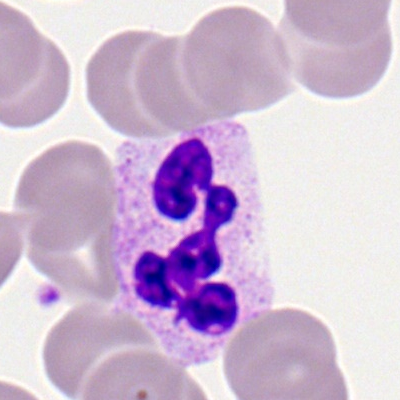Single-cell crop from a peripheral blood smear: segmented neutrophil.